Bone marrow aspirate smear. Field centered on one cell.
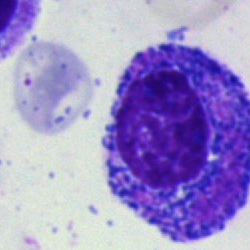 The cell shown is a promyelocyte.